Bone marrow smear; 40× objective, oil immersion; image size 250×250:
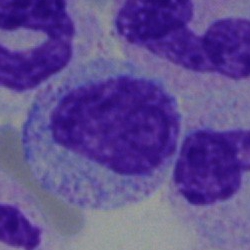
Showing a myelocyte.